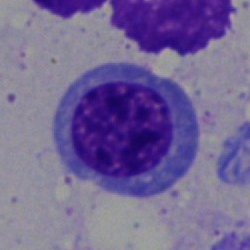An erythroblast.